Bone marrow aspirate smear — 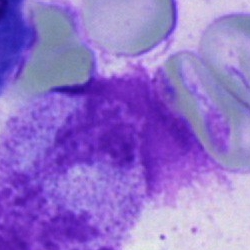 Cell type — artefact.